Peripheral blood smear. 360×363. Imaged on a CellaVision DM96 analyser: 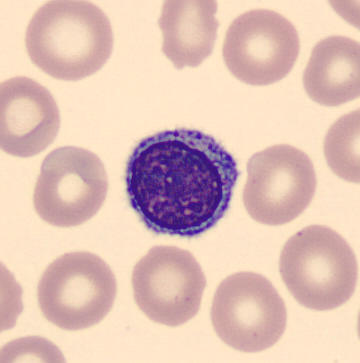The classification is lymphocyte.